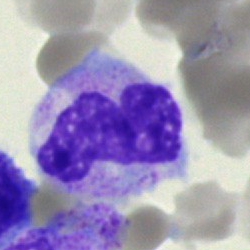 Morphology → band-form neutrophil.